Brightfield microscopy, 40× oil immersion. Bone marrow aspirate smear:
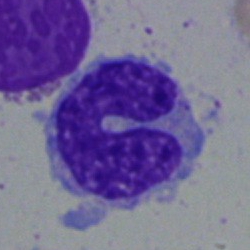
This is a monocyte.